Bone marrow aspirate smear
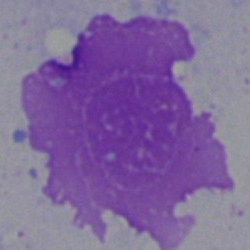

Morphology consistent with an artifact.